Bone marrow smear. Pappenheim-stained.
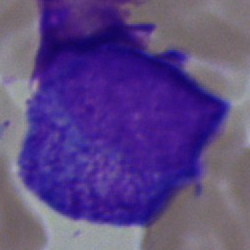 Specimen: bone marrow smear.
Morphological class: promyelocyte.